Bone marrow aspirate smear. Pappenheim-stained:
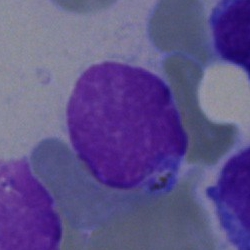
This is a lymphocyte.